Peripheral blood smear · CellaVision DM96 digital cell image
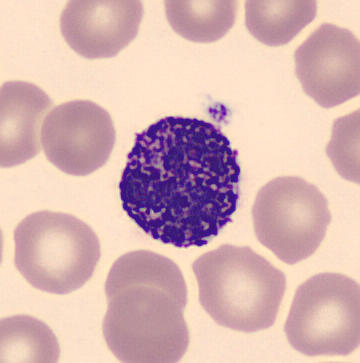Classification: basophilic granulocyte.